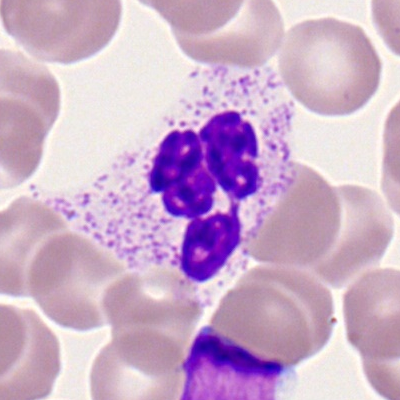The cell shown is a segmented neutrophil.